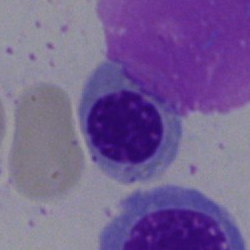 This is an erythroblast.